Romanowsky stain; peripheral blood film; field centered on one cell: 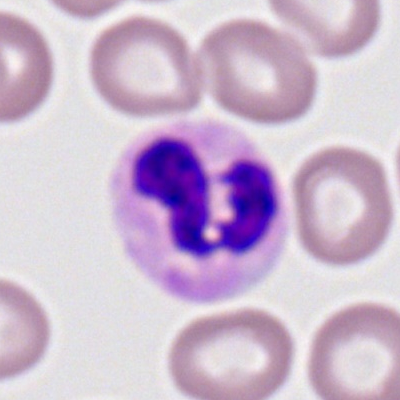

Morphology → neutrophil (segmented).